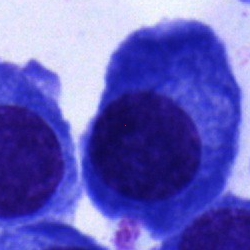

Morphological class — plasma cell.